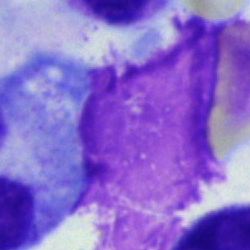

The cell shown is an artifact.